Bone marrow smear:
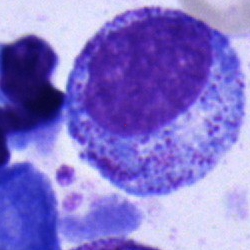 A myelocyte.